Brightfield, 40× oil-immersion objective · bone marrow aspirate smear:
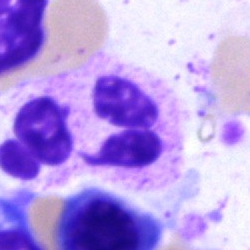A polymorphonuclear neutrophil.